Bone marrow aspirate smear · MGG-stained: 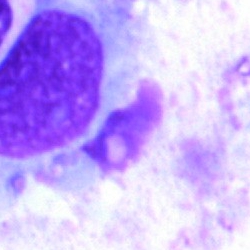Morphology → artifact.